Bone marrow aspirate smear · Pappenheim-stained · cropped around one cell — 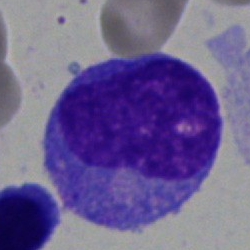Cell: promyelocyte.